250×250 px. Cell of interest centered in the field. Bone marrow smear
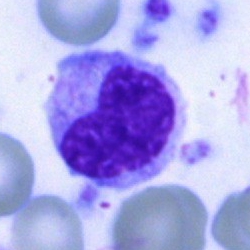
The morphological class is metamyelocyte.